250 by 250 pixels; cropped around one cell; bone marrow aspirate smear
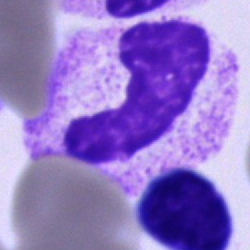
Showing a neutrophil (band).